Bone marrow aspirate smear · field centered on one cell · May-Grünwald-Giemsa/Pappenheim stain:
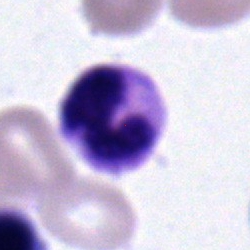 Cell at the center identified as a neutrophil (segmented).